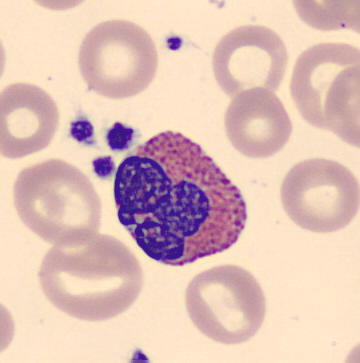Q: What cell is this?
A: This is an eosinophil. Peripheral blood film.